Bone marrow smear — 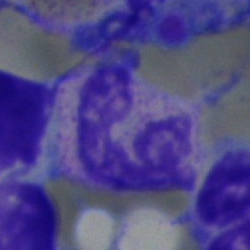Cell: segmented neutrophil.